Bone marrow smear.
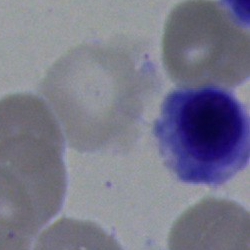
Specimen: bone marrow aspirate smear.
Cell type: nucleated red cell.
Lineage: erythroid.